Bone marrow aspirate smear:
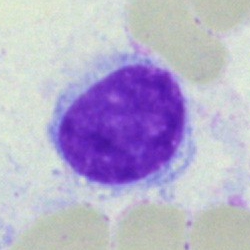The classification is hairy cell.